Peripheral blood film; 400×400 — 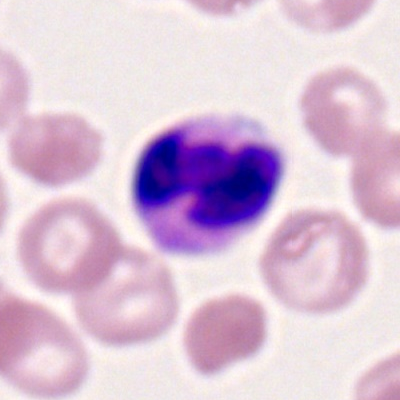 Cell: neutrophil (segmented).